Bone marrow aspirate smear:
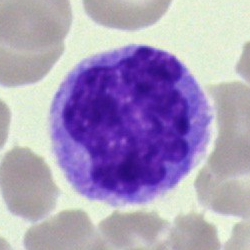The cell shown is a monocyte.